250×250 px. Bone marrow aspirate smear.
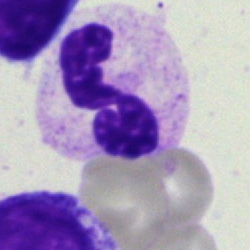

Specimen: bone marrow aspirate smear.
Cell: polymorphonuclear neutrophil.